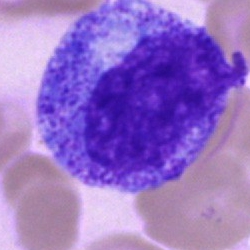A progranulocyte.